Bone marrow aspirate smear
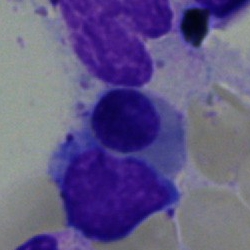
Showing an erythroblast.